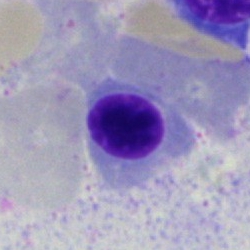Classification: erythroblast.